Field centered on one cell. 400×400. Peripheral blood smear
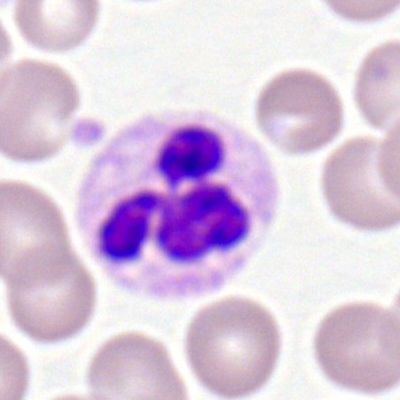 This is a segmented neutrophil.